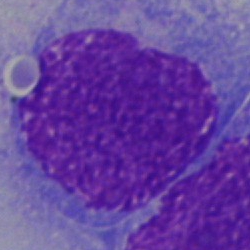 {"cell_type": "blast cell"}